Image size 250×250 · bone marrow smear — 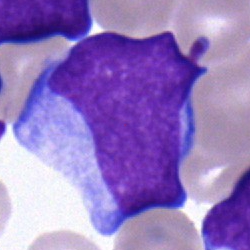

The cell shown is a blast.